Bone marrow aspirate smear.
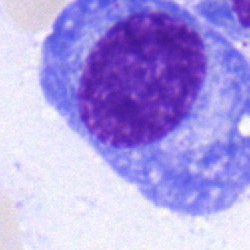
Cell — plasmacyte.